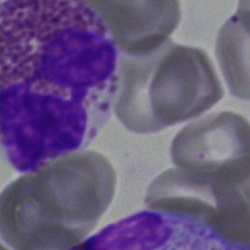
The cell type is eosinophilic granulocyte.